Bone marrow smear; 250×250; single-cell crop — 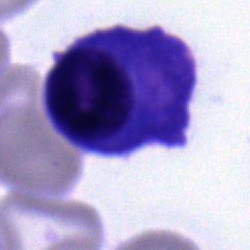The classification is plasmacyte.